Peripheral blood smear · M8 digital microscope (Precipoint), 100× oil immersion:
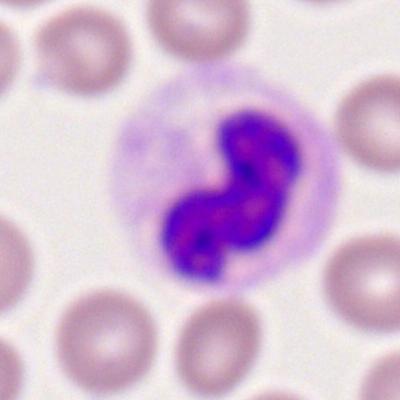 Morphology consistent with a polymorphonuclear neutrophil.